Bone marrow smear
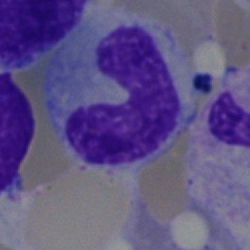 Morphology consistent with a band neutrophil.